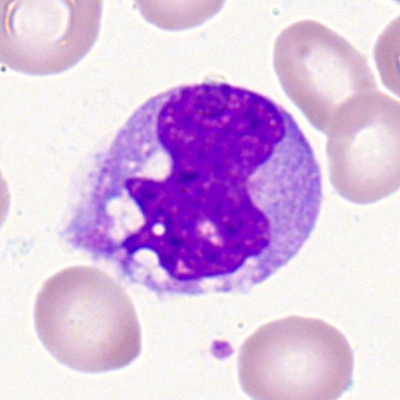
Q: Identify the cell.
A: This is a monocyte.